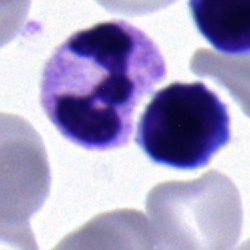Morphology consistent with a lymphocyte.